Bone marrow aspirate smear — 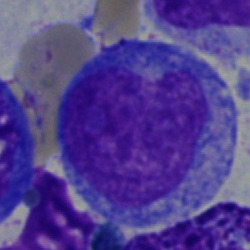 Q: What is the morphological classification of this cell?
A: A blast.